Bone marrow smear:
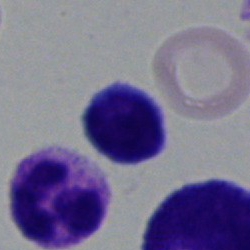A lymphocyte.